Bone marrow aspirate smear. May-Grünwald-Giemsa stain.
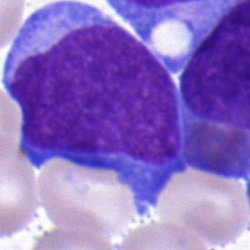 Impression — blast.